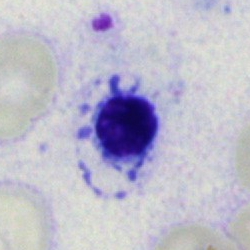

Cell: nucleated red cell.